Cropped around one cell. Bone marrow smear: 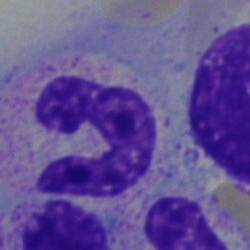
Specimen: bone marrow smear.
Cell: band neutrophil.